Bone marrow smear. Cropped around one cell. Image size 250×250: 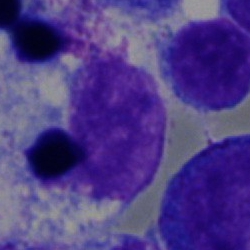
Morphological class: artefact.